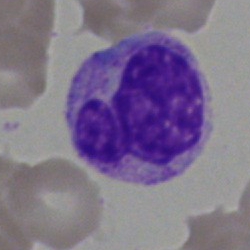
A segmented neutrophil.